Bone marrow smear. Single-cell crop. Brightfield, 40× oil-immersion objective.
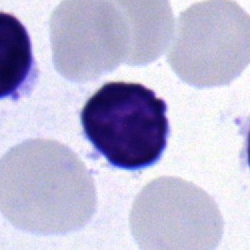 Q: What is the morphological classification of this cell?
A: A lymphocyte.